Pappenheim-stained; brightfield, 40× oil-immersion objective; bone marrow smear
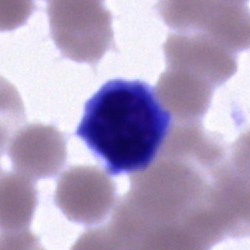

Morphology consistent with an artifact.